Bone marrow aspirate smear · 250×250 · May-Grünwald-Giemsa/Pappenheim stain
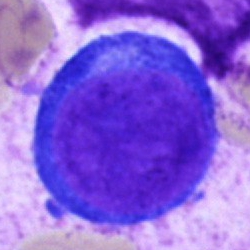

Showing a proerythroblast.